Bone marrow aspirate smear:
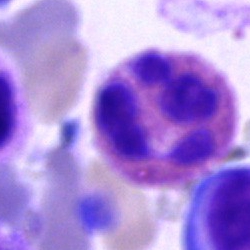
Showing an eosinophilic granulocyte.